Bone marrow smear · 40× oil immersion:
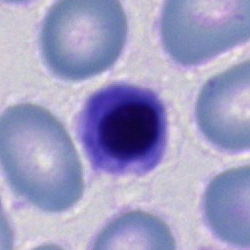
Erythroblast.